Peripheral blood smear:
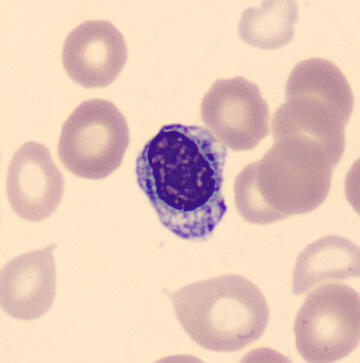
Cell = erythroblast.